Peripheral blood smear
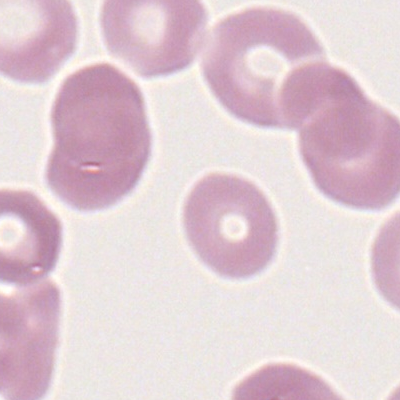
Showing a basket cell.